Bone marrow smear; 250 by 250 pixels
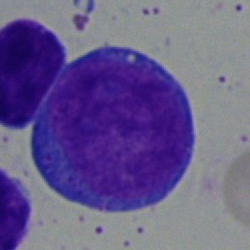

A proerythroblast.